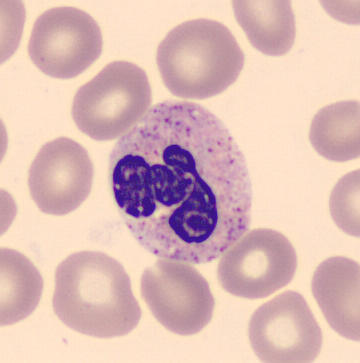
Image: May-Grünwald-Giemsa-stained; peripheral blood smear.
Q: What cell is this?
A: This is a segmented neutrophil.